Bone marrow aspirate smear · 250 by 250 pixels.
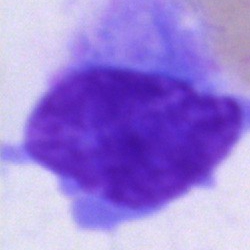

{"cell_type": "artifact"}